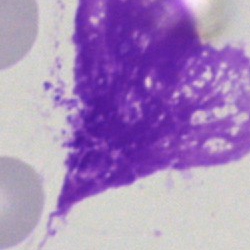

The cell shown is an artefact.